Bone marrow smear
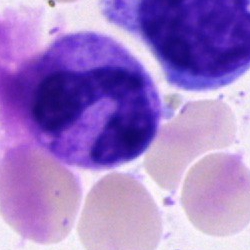
Morphology — band neutrophil.